Bone marrow aspirate smear · brightfield, 40× oil-immersion objective — 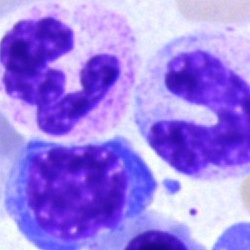 Specimen: bone marrow aspirate smear.
Cell type: neutrophil (segmented).
Lineage: myeloid.